Cell of interest centered in the field; bone marrow aspirate smear; 250×250 — 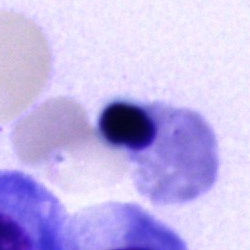
Cell at the center identified as an erythroblast.